Bone marrow smear: 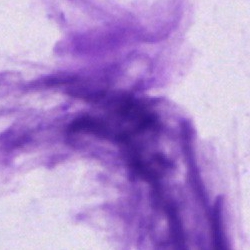 Morphology → artefact.